Pappenheim-stained; 40× oil immersion; bone marrow smear.
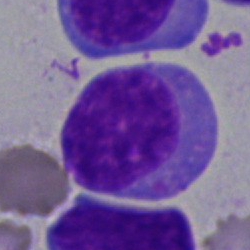 Morphology → blast cell.